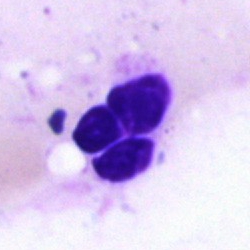
Impression → artefact.